Bone marrow aspirate smear — 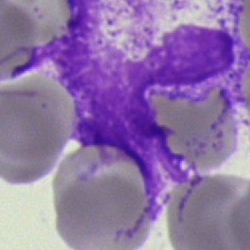
The cell shown is an artefact.